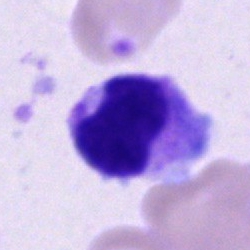

{"cell_type": "unidentifiable cell"}